Bone marrow aspirate smear.
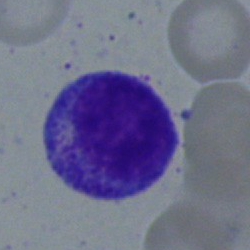Classification: myelocyte.